Bone marrow smear.
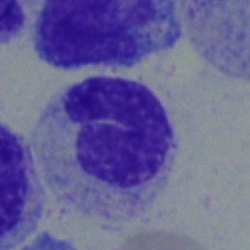

The cell is band-form neutrophil.